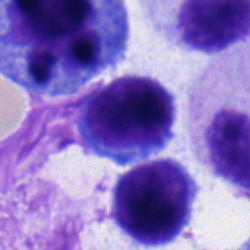

Classification = lymphocyte.